Bone marrow smear · cell of interest centered in the field — 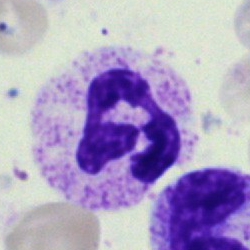

Q: What type of cell is this?
A: It is a segmented neutrophil.